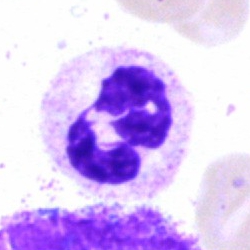

Specimen: bone marrow smear.
Cell: segmented neutrophil.
Lineage: myeloid.